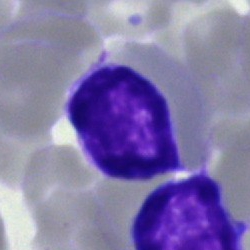 Single-cell crop from a bone marrow smear: lymphocyte.